Bone marrow aspirate smear · 40× oil immersion:
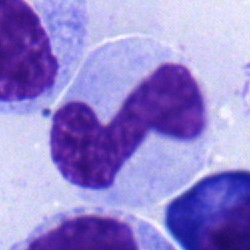
Showing a stab cell.